Bone marrow aspirate smear
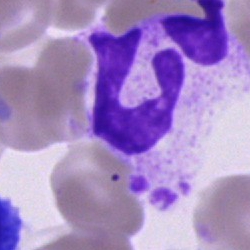 Morphology consistent with a polymorphonuclear neutrophil.